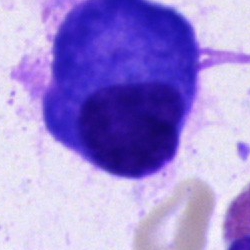
A plasmacyte on a bone marrow smear.